Bone marrow aspirate smear
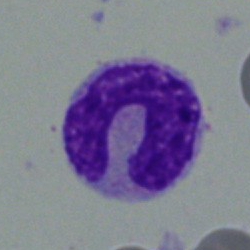

Morphology → stab cell.